Single-cell crop; bone marrow smear; May-Grünwald-Giemsa/Pappenheim stain:
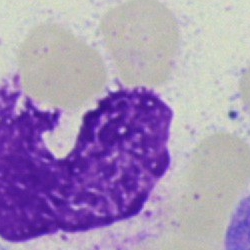 The cell shown is an artifact.